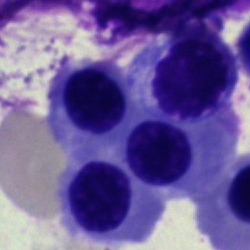Specimen: bone marrow smear.
Morphological class: normoblast.